Bone marrow smear · image size 250×250: 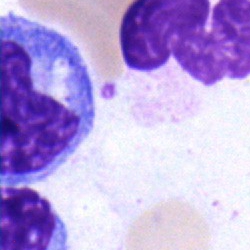Impression → metamyelocyte.